Bone marrow aspirate smear · 40× oil immersion · 250×250: 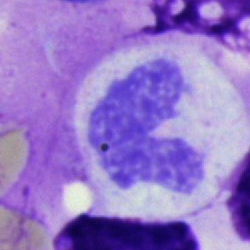 Classification — polymorphonuclear neutrophil.